Bone marrow aspirate smear · May-Grünwald-Giemsa stain · 40× oil immersion
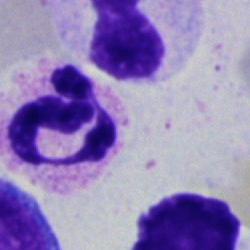The cell shown is a segmented neutrophil.